360×363 px; peripheral blood smear:
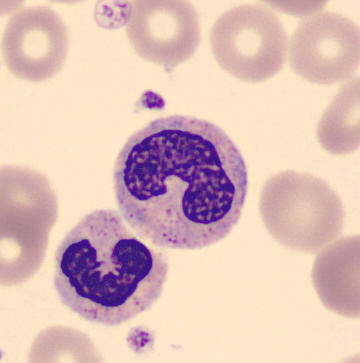

Morphological class: band-form neutrophil.